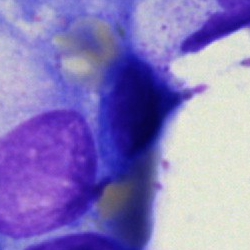
An artifact on a bone marrow smear.